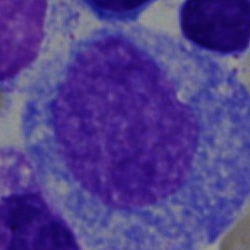Cell at the center identified as a progranulocyte.